Bone marrow aspirate smear · brightfield, 40× oil-immersion objective:
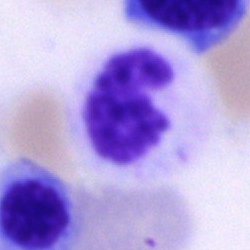 Neutrophil (segmented).